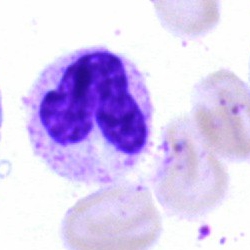 The morphological class is neutrophil (segmented).